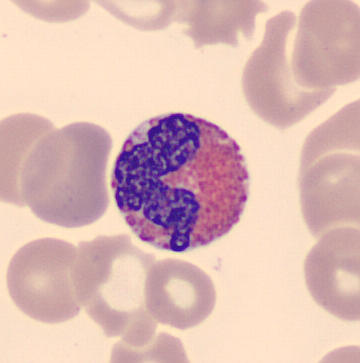 Peripheral blood smear. Cell at the center identified as an eosinophilic granulocyte.